May-Grünwald-Giemsa stain. Brightfield microscopy, 40× oil immersion. Bone marrow smear
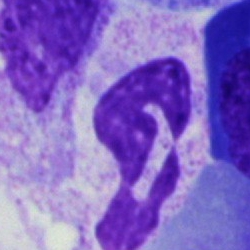

Specimen: bone marrow aspirate smear.
Classification: segmented neutrophil.
Lineage: myeloid.